Bone marrow aspirate smear. 250×250 px. Field centered on one cell:
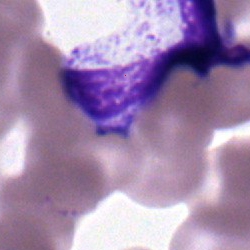 Cell at the center identified as a segmented neutrophil.